Bone marrow aspirate smear
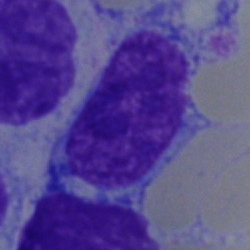The classification is artefact.